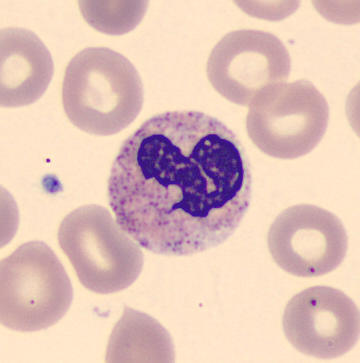

Classification: polymorphonuclear neutrophil.